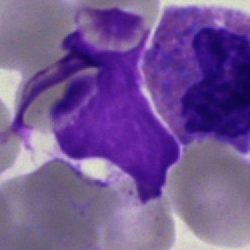{"cell_type": "artifact"}